Bone marrow aspirate smear. Cropped around one cell
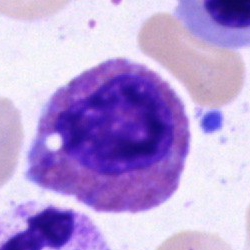 Q: Which cell type is shown here?
A: Eosinophil.